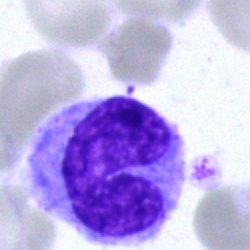
Morphological class: monocyte.